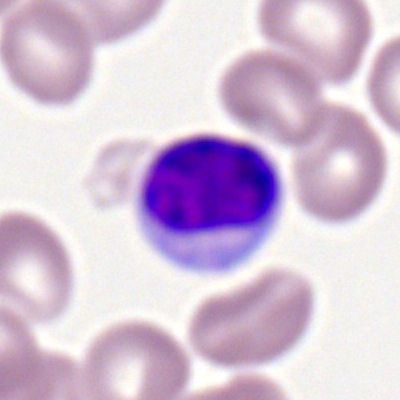

Classification: lymphocyte.